Bone marrow smear — 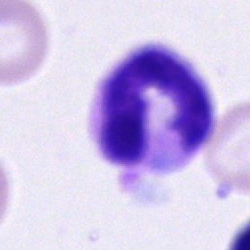Cell = band-form neutrophil.